Bone marrow smear; Pappenheim-stained; 250×250
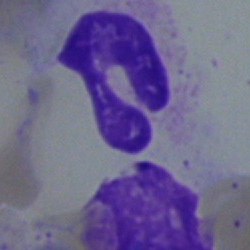
Polymorphonuclear neutrophil.